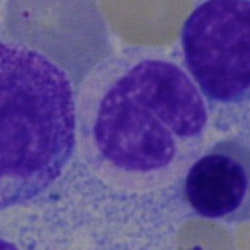 {"cell_type": "neutrophil (band)", "lineage": "myeloid"}